Bone marrow aspirate smear.
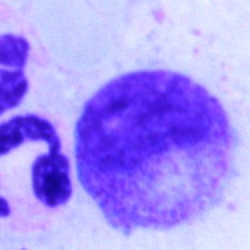

The cell shown is a myelocyte.